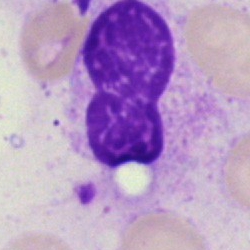

The cell shown is an artefact.